Bone marrow smear; May-Grünwald-Giemsa/Pappenheim stain — 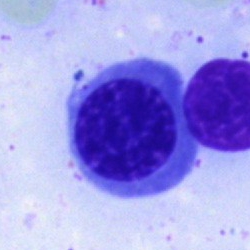Specimen: bone marrow smear.
Morphological class: nucleated red blood cell.
Lineage: erythroid.